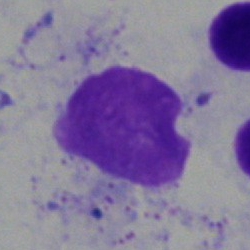Classification = artefact.